40× objective, oil immersion. Bone marrow aspirate smear: 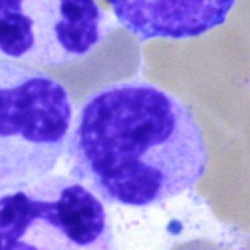 Morphological class = neutrophil (band).